Bone marrow smear: 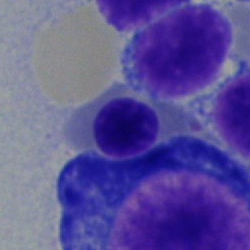 Q: Identify the cell.
A: This is a nucleated red cell.